Bone marrow aspirate smear · brightfield, 40× oil-immersion objective · May-Grünwald-Giemsa stain
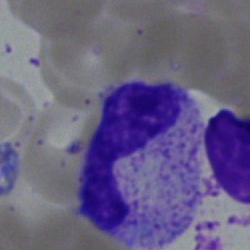
Showing a stab cell.